Bone marrow aspirate smear:
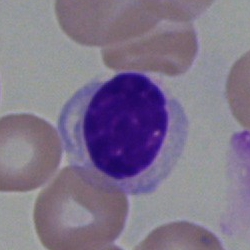
The cell type is lymphocyte.